Bone marrow smear.
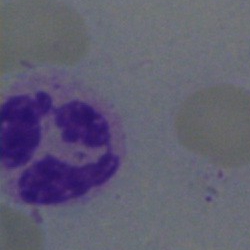

The cell shown is a segmented neutrophil.